Bone marrow smear — 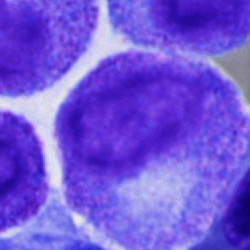
Specimen: bone marrow aspirate smear.
Cell type: progranulocyte.
Lineage: myeloid.